Bone marrow smear.
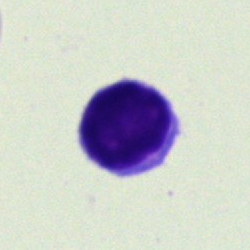 Specimen: bone marrow smear.
Morphological class: lymphocyte.